Bone marrow smear · May-Grünwald-Giemsa/Pappenheim stain:
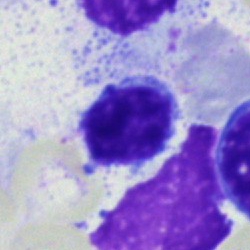 Q: Identify the cell.
A: Lymphocyte.